Bone marrow smear · 250 by 250 pixels · 40× oil immersion
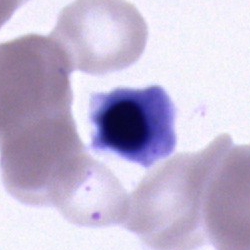The classification is nucleated red cell.